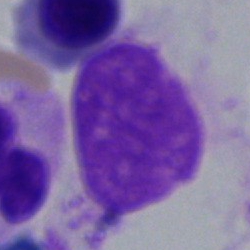
Morphology consistent with an artefact.